Bone marrow aspirate smear; 250×250; May-Grünwald-Giemsa/Pappenheim stain.
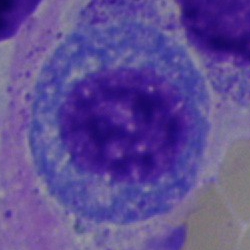
Specimen: bone marrow smear.
Cell: progranulocyte.
Lineage: myeloid.